Bone marrow aspirate smear — 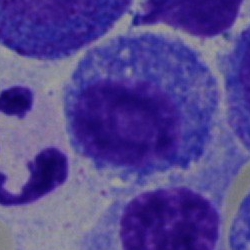The cell shown is a promyelocyte.